Bone marrow aspirate smear.
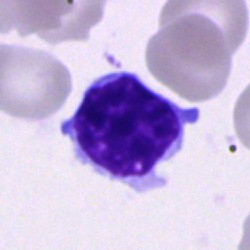Q: What type of cell is this?
A: It is a lymphocyte.